Bone marrow smear.
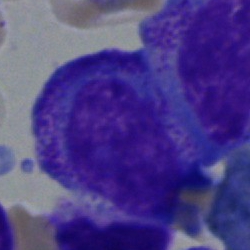

{"cell_type": "progranulocyte", "lineage": "myeloid"}